Bone marrow smear:
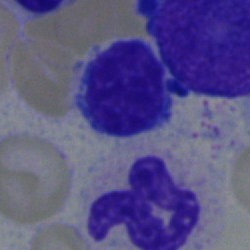Specimen: bone marrow aspirate smear.
Classification: eosinophilic granulocyte.
Lineage: myeloid.